Bone marrow aspirate smear · image size 250×250:
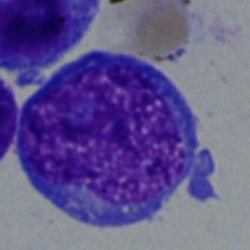 The cell shown is a blast.